Bone marrow smear
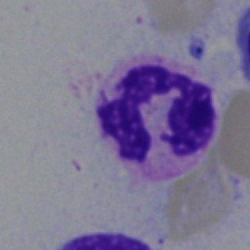

Morphological class = neutrophil (segmented).